Single-cell crop · peripheral blood film: 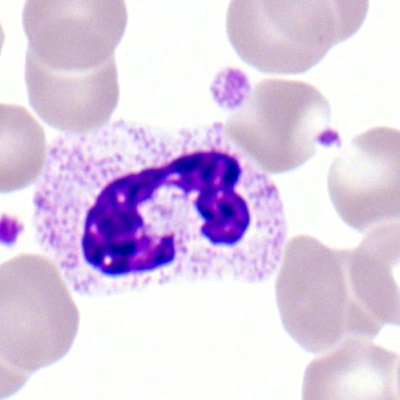
Cell at the center identified as a segmented neutrophil.